Bone marrow smear: 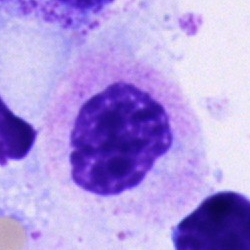
Showing an unidentifiable cell.